Bone marrow smear.
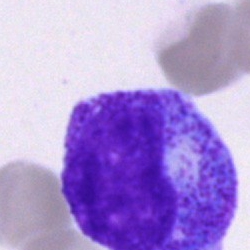
Q: Identify the cell.
A: Progranulocyte.